Bone marrow smear. May-Grünwald-Giemsa/Pappenheim stain
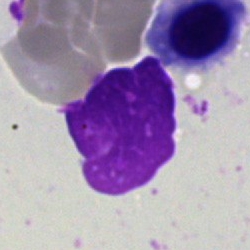This is an artefact.